Bone marrow aspirate smear · field centered on one cell
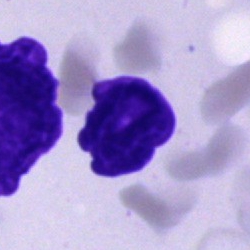 Artifact.